Bone marrow smear — 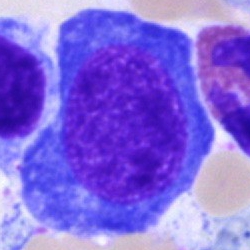 Morphology consistent with an erythroblast.